Peripheral blood smear · cropped around one cell
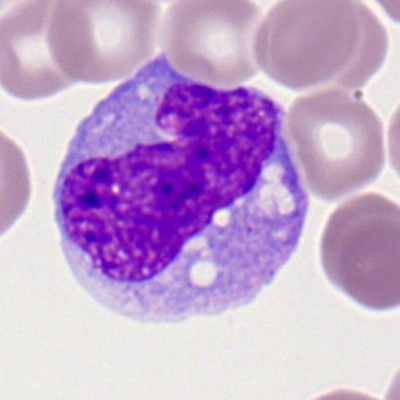Cell at the center identified as a monocyte.